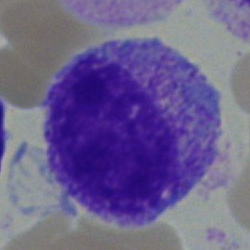This is a myelocyte.